MGG-stained. Bone marrow aspirate smear. 250 by 250 pixels: 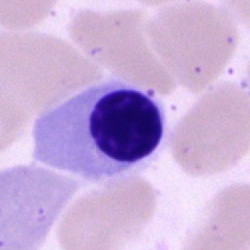

Classification — nucleated red blood cell.